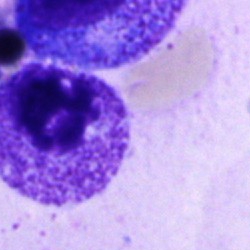{"cell_type": "myelocyte", "lineage": "myeloid"}